Bone marrow smear — 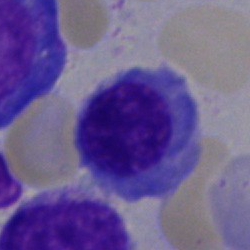 Classification — nucleated red cell.